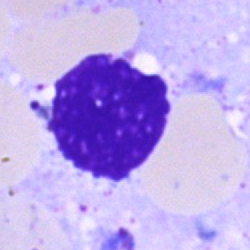

An artifact on a bone marrow smear.